Single-cell crop; bone marrow aspirate smear:
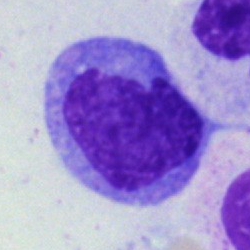

A monocyte.